Bone marrow smear
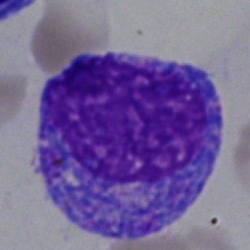
Cell at the center identified as a promyelocyte.